Cell of interest centered in the field; bone marrow aspirate smear; 250×250 — 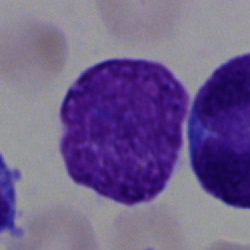

Cell type = artifact.